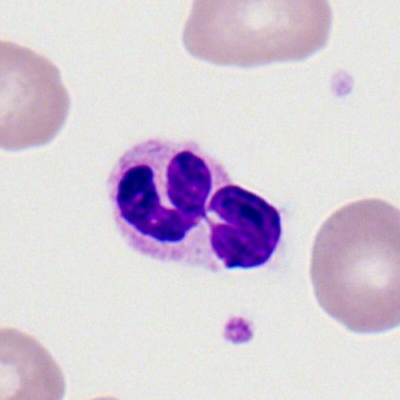

Q: Identify the cell.
A: A segmented neutrophil.